Bone marrow smear; image size 250×250:
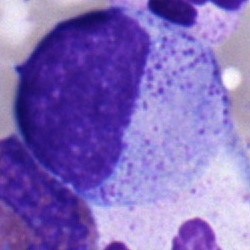A metamyelocyte.